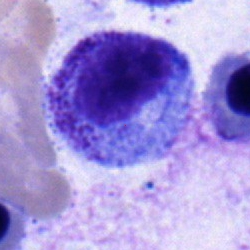Progranulocyte.